M8 digital microscope (Precipoint), 100× oil immersion; peripheral blood film; cell of interest centered in the field.
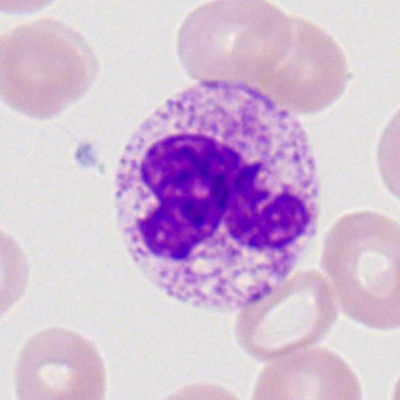

Specimen: peripheral blood smear.
Morphological class: neutrophil (segmented).
Lineage: myeloid.